Cropped around one cell; bone marrow aspirate smear; Pappenheim-stained — 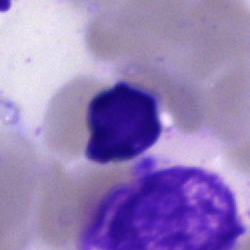

Morphology consistent with an unidentifiable cell.